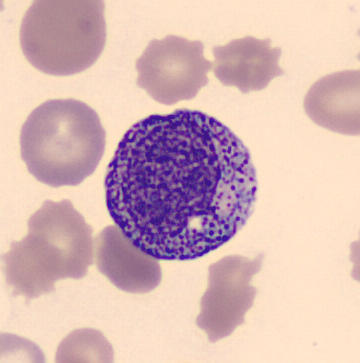 A progranulocyte.